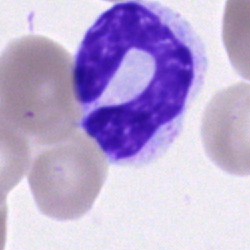

Q: Which cell type is shown here?
A: Stab cell.